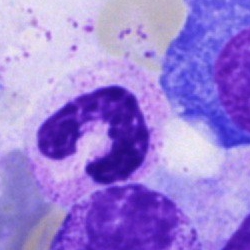Q: Identify the cell.
A: A band neutrophil.